Peripheral blood smear:
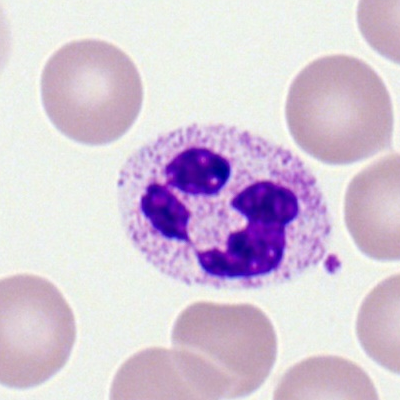
Cell — neutrophil (segmented).